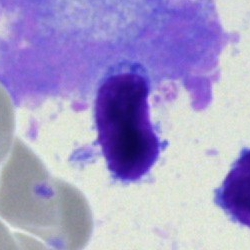
{"cell_type": "lymphocyte", "lineage": "lymphoid"}